Bone marrow aspirate smear: 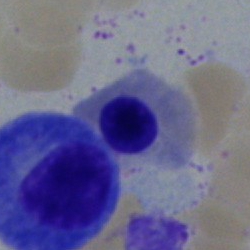

Normoblast.